Brightfield, 40× oil-immersion objective. Bone marrow smear.
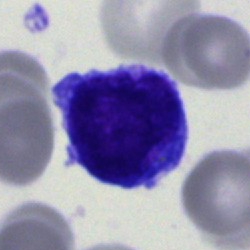 Cell at the center identified as a blast.